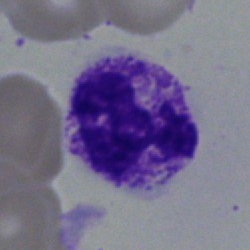
The cell shown is a neutrophil (segmented).